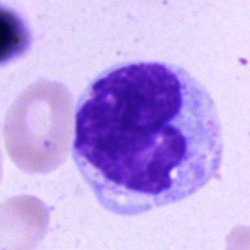

Cell: monocyte.